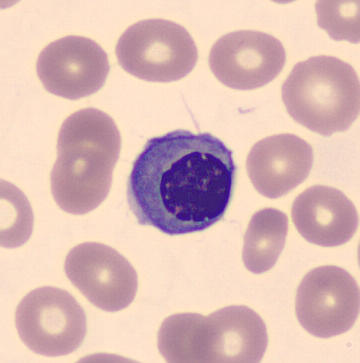

This is an erythroblast.